Bone marrow smear.
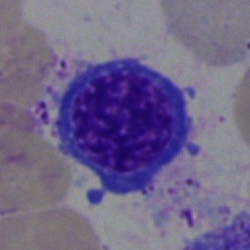
Classification — erythroblast.